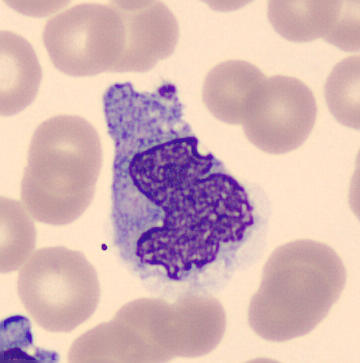

Preparation: Field centered on one cell · peripheral blood smear.
A monocyte.